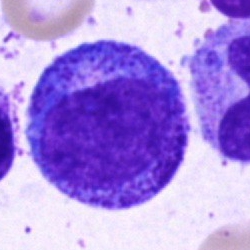
This is a progranulocyte.